Bone marrow aspirate smear — 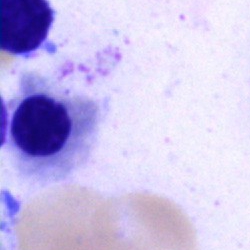Nucleated red blood cell.